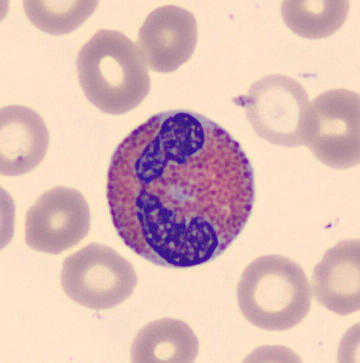

Acquisition: Peripheral blood film. Classification: eosinophilic granulocyte.